MGG-stained. Bone marrow smear. 250 by 250 pixels.
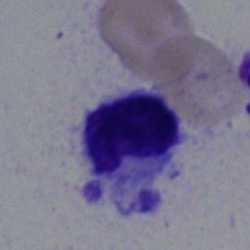Classification = lymphocyte.